Peripheral blood smear: 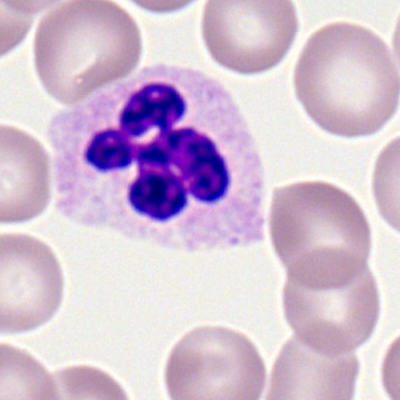 A neutrophil (segmented).